250×250 px; bone marrow smear.
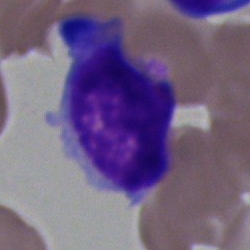
Q: What is shown here?
A: It is a lymphocyte.